Bone marrow aspirate smear. 40× oil immersion:
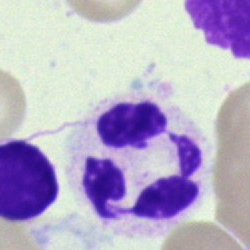Q: Which cell type is shown here?
A: It is a neutrophil (segmented).